40× oil immersion; cell of interest centered in the field; bone marrow aspirate smear.
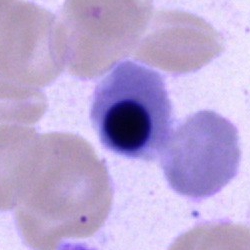

Classification: nucleated red cell.